Bone marrow aspirate smear; 40× objective, oil immersion:
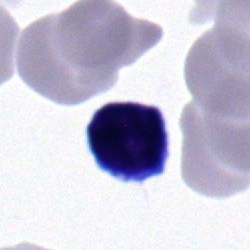 Q: What type of cell is this?
A: It is a lymphocyte.